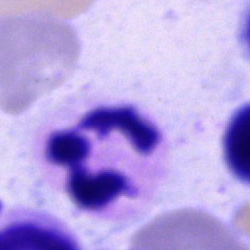
Specimen: bone marrow smear.
Classification: polymorphonuclear neutrophil.